Peripheral blood smear — 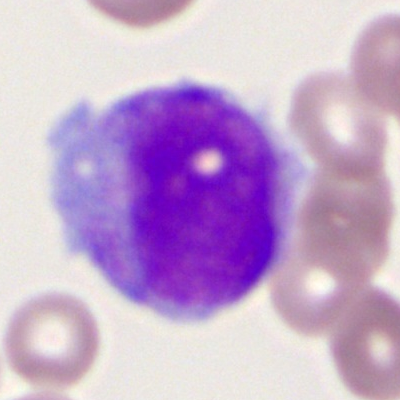 Cell at the center identified as a myeloblast.